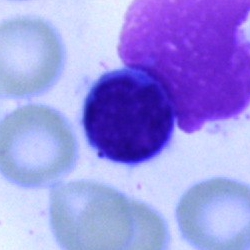 Showing a lymphocyte.